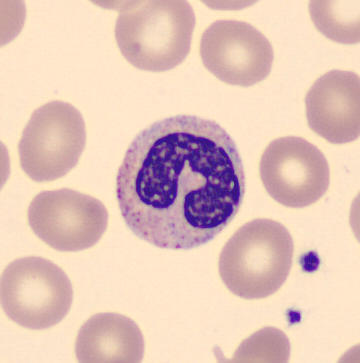May-Grünwald-Giemsa-stained; peripheral blood smear.
A band-form neutrophil.